Bone marrow smear.
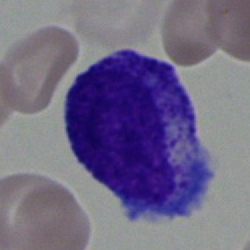
Cell at the center identified as a progranulocyte.